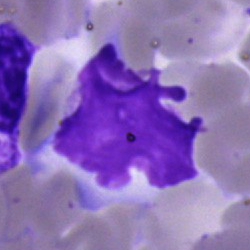 An artefact.